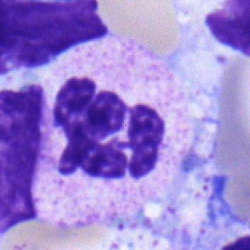 Q: Identify the cell.
A: Segmented neutrophil.